400×400; peripheral blood film:
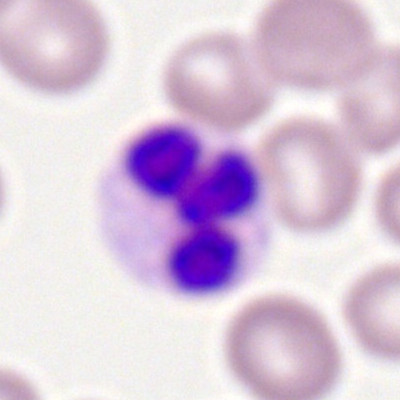
The cell is segmented neutrophil.